Bone marrow smear: 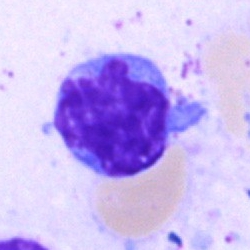Cell type — lymphocyte.